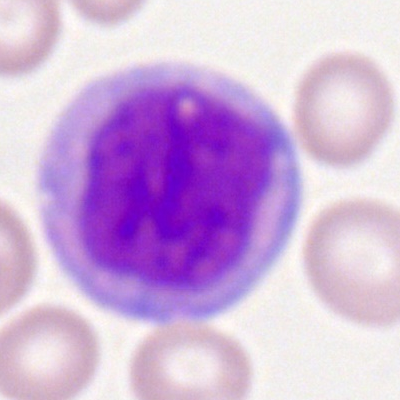Peripheral blood smear showing a monocyte.